Bone marrow smear.
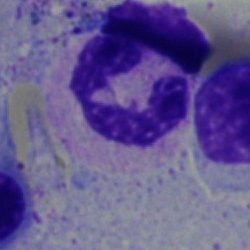

A polymorphonuclear neutrophil.